Bone marrow aspirate smear. Pappenheim-stained.
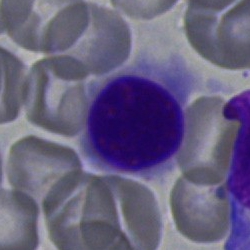

Specimen: bone marrow aspirate smear.
Classification: normoblast.
Lineage: erythroid.